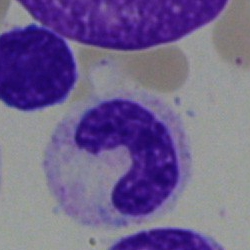

Specimen: bone marrow smear.
Morphological class: band neutrophil.